Bone marrow smear; 250 by 250 pixels; 40× oil immersion
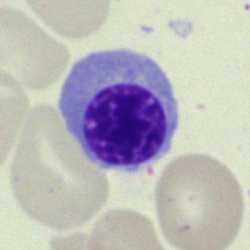Cell at the center identified as an erythroblast.